Bone marrow smear:
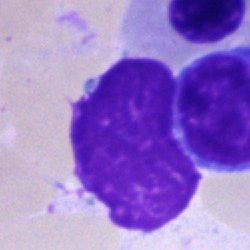

Classification = artefact.